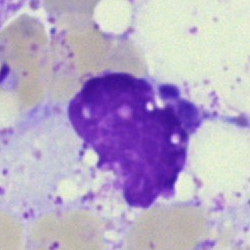Q: What is shown here?
A: An artifact.